Brightfield, 40× oil-immersion objective. Bone marrow smear. May-Grünwald-Giemsa stain: 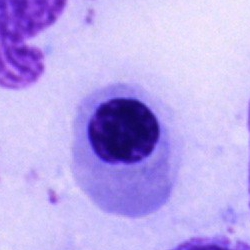
Showing a nucleated red cell.